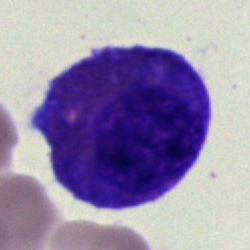

Morphological class — eosinophilic granulocyte.